250 by 250 pixels; bone marrow smear; 40× oil immersion: 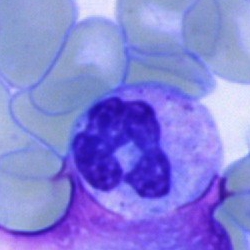This is a neutrophil (segmented).